Bone marrow smear; Pappenheim-stained; brightfield, 40× oil-immersion objective.
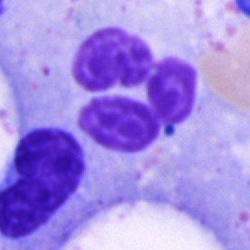

A neutrophil (segmented).